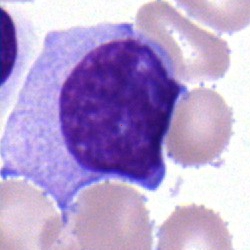

Q: What type of cell is this?
A: It is a lymphocyte.